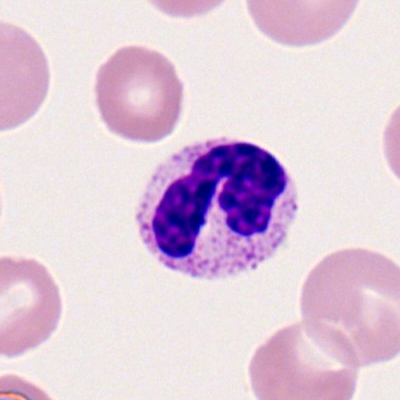

Cell: segmented neutrophil.